Field centered on one cell. Bone marrow smear.
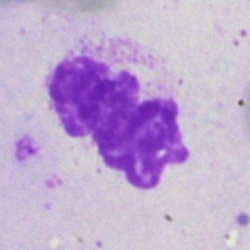 Morphology → artefact.